Pappenheim-stained; bone marrow smear; brightfield, 40× oil-immersion objective — 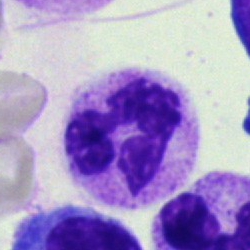
Polymorphonuclear neutrophil.